Peripheral blood film — 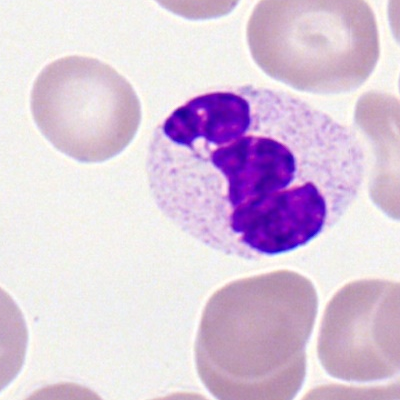This is a neutrophil (segmented).